Bone marrow aspirate smear
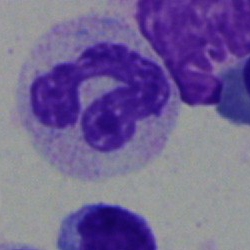 Q: What is the morphological classification of this cell?
A: Neutrophil (segmented).